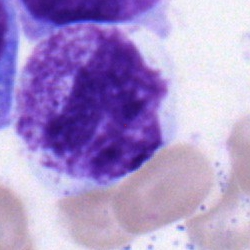Specimen: bone marrow aspirate smear.
Classification: band-form neutrophil.
Lineage: myeloid.